250×250 px; bone marrow smear; MGG-stained:
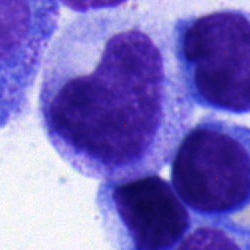 The classification is metamyelocyte.